Bone marrow smear. May-Grünwald-Giemsa/Pappenheim stain:
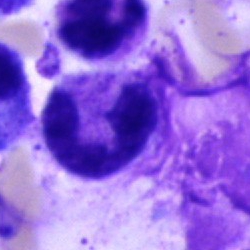Cell type = band-form neutrophil.